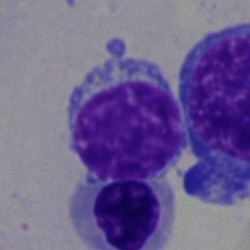 Specimen: bone marrow smear.
Morphological class: lymphocyte.